Bone marrow smear. MGG-stained — 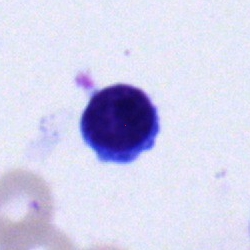 Cell type: lymphocyte.